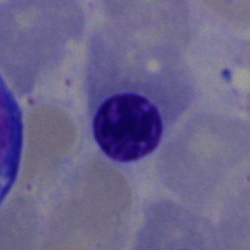
Showing a normoblast.